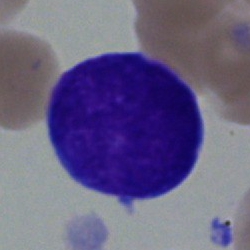
A blast cell.